Bone marrow smear: 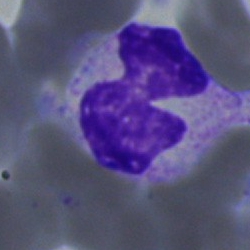 Q: What is shown here?
A: A neutrophil (segmented).